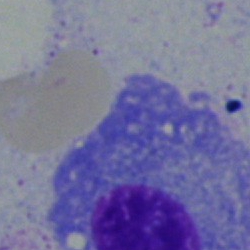
{"cell_type": "plasma cell", "lineage": "lymphoid"}